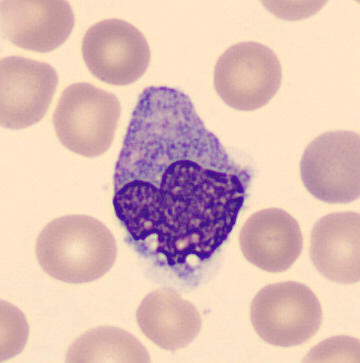 Image: Peripheral blood smear.
The morphological class is monocyte.